Bone marrow aspirate smear · 40× objective, oil immersion — 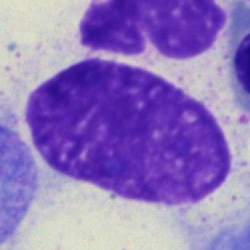

Cell type: artefact.